Image size 400×400. Field centered on one cell. Peripheral blood film.
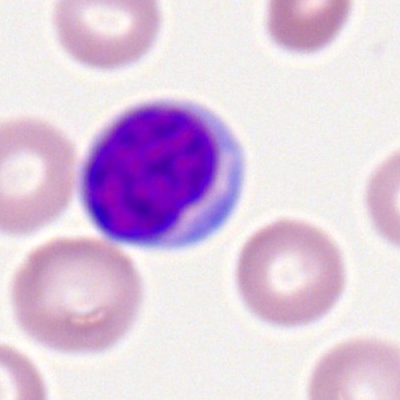
Q: Identify the cell.
A: Typical lymphocyte.